250×250 · 40× oil immersion · bone marrow smear
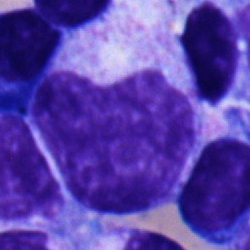
Impression — metamyelocyte.